Bone marrow aspirate smear: 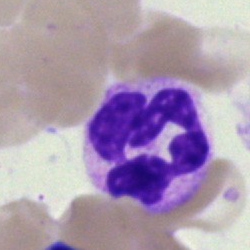Cell type — neutrophil (segmented).